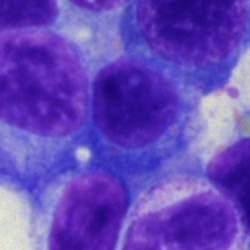
Bone marrow smear showing an erythroblast.